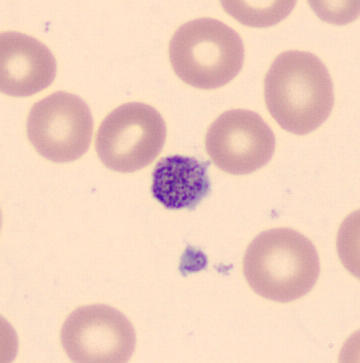
From a peripheral blood smear: a thrombocyte.